Brightfield, 40× oil-immersion objective · bone marrow smear:
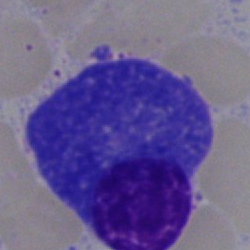Q: What is shown here?
A: Plasma cell.